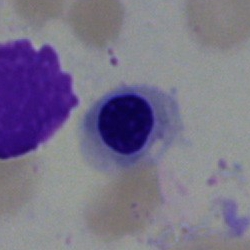Cell type — nucleated red blood cell.